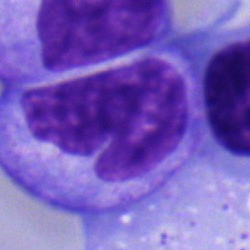 Morphological class: monocyte.